May-Grünwald-Giemsa stain; single-cell crop; bone marrow aspirate smear.
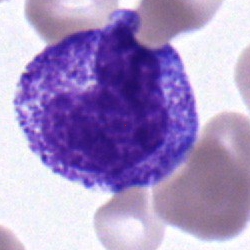Morphology consistent with a metamyelocyte.